Brightfield microscopy, 40× oil immersion · bone marrow smear:
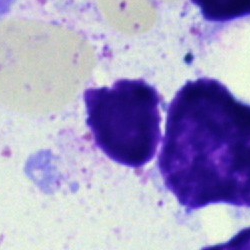
The cell type is artifact.